250×250 px. Bone marrow aspirate smear. Field centered on one cell — 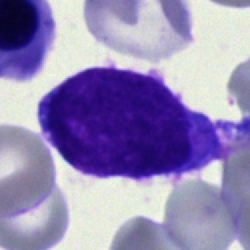The cell shown is a blast.